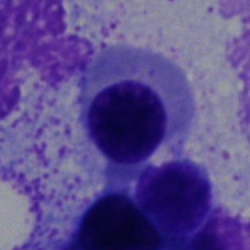The morphological class is erythroblast.